Image size 250×250 · bone marrow smear.
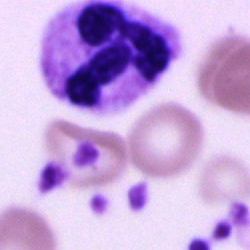 The cell shown is a neutrophil (segmented).